Single-cell crop. Brightfield, 40× oil-immersion objective. Bone marrow smear:
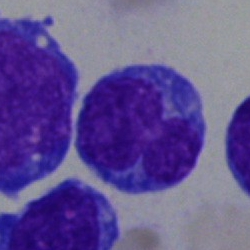Morphology — blast.